Bone marrow smear.
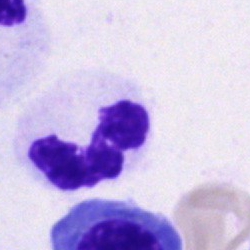
Q: Identify the cell.
A: This is a polymorphonuclear neutrophil.